Image size 250×250. Field centered on one cell. Bone marrow aspirate smear.
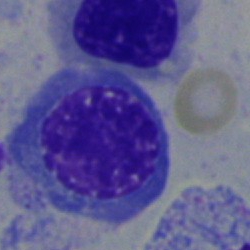Impression — normoblast.